Bone marrow smear:
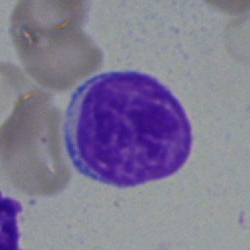
Lymphocyte.